Peripheral blood smear:
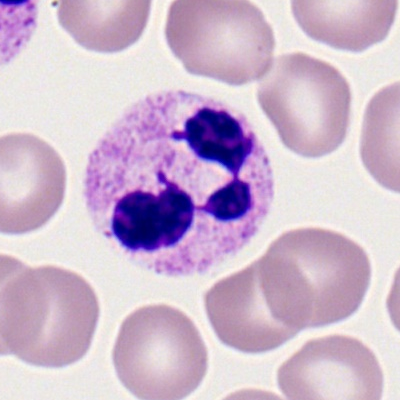 Classification = segmented neutrophil.